40× objective, oil immersion · May-Grünwald-Giemsa stain · bone marrow smear:
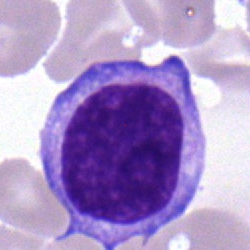Morphological class = lymphocyte.